Bone marrow aspirate smear — 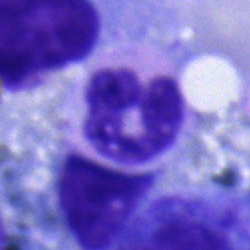

The morphological class is stab cell.